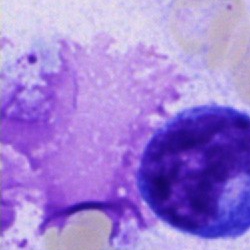Showing an artefact.